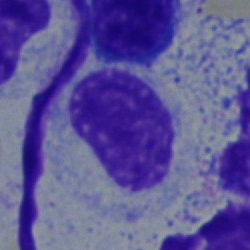Showing a metamyelocyte.